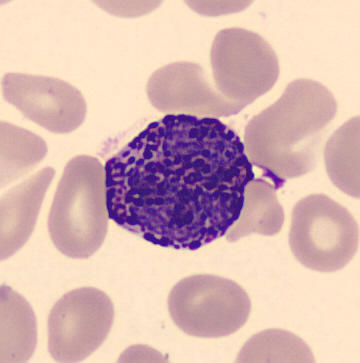Image size 360×363 · peripheral blood film. Impression → basophil.